Pappenheim-stained · field centered on one cell · bone marrow aspirate smear.
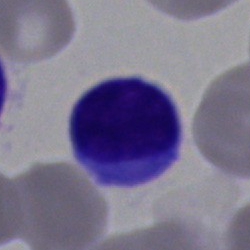
Cell type = lymphocyte.